MGG-stained. Bone marrow aspirate smear.
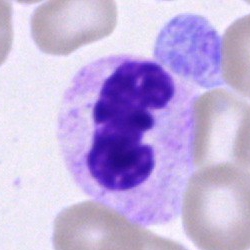
Q: Identify the cell.
A: Segmented neutrophil.